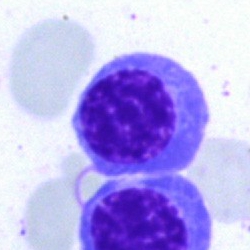
The cell shown is a normoblast.